Pappenheim-stained · bone marrow aspirate smear.
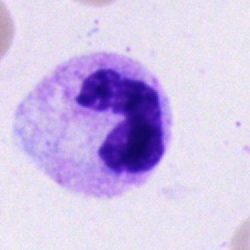
Showing a polymorphonuclear neutrophil.